Pappenheim-stained; bone marrow smear; image size 250×250
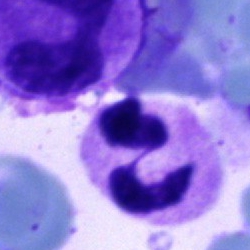 Cell at the center identified as a polymorphonuclear neutrophil.